Cell of interest centered in the field. May-Grünwald-Giemsa/Pappenheim stain. Bone marrow aspirate smear
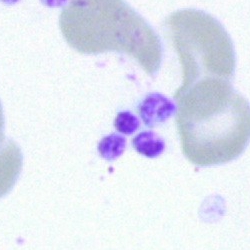
Cell type: artefact.